Bone marrow aspirate smear:
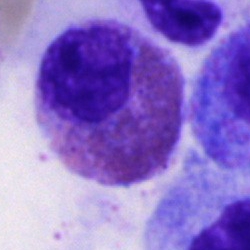

{"cell_type": "eosinophil", "lineage": "myeloid"}